Bone marrow smear — 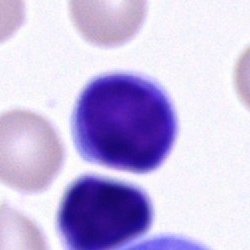Morphology consistent with a lymphocyte.